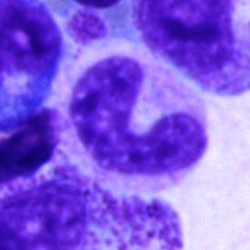
Morphology → band-form neutrophil.